Cropped around one cell; bone marrow smear:
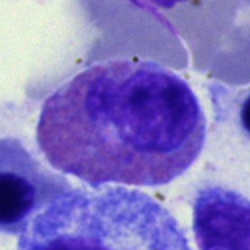
Q: Identify the cell.
A: This is an eosinophil.